Bone marrow aspirate smear.
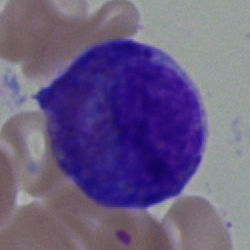

Morphological class = eosinophil.